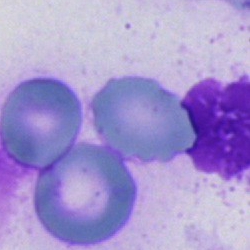 Classification: artifact.